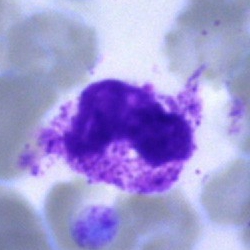A segmented neutrophil on a bone marrow smear.